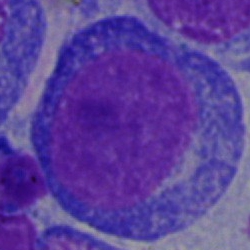The classification is blast.